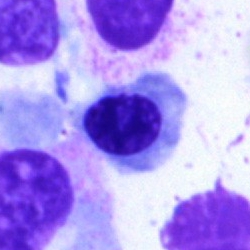
Single-cell crop from a bone marrow smear: erythroblast.